Bone marrow aspirate smear; May-Grünwald-Giemsa/Pappenheim stain
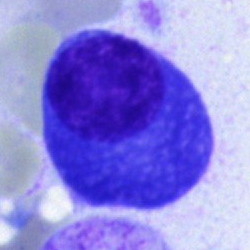
Classification — plasma cell.